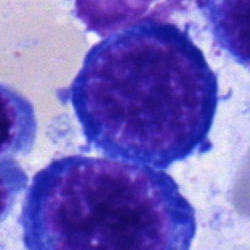 Morphological class: pronormoblast.